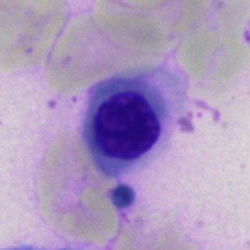 Morphological class = erythroblast.